Bone marrow aspirate smear · Pappenheim-stained — 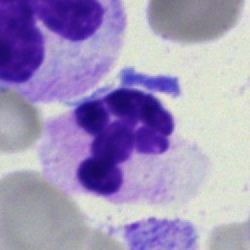This is a neutrophil (segmented).